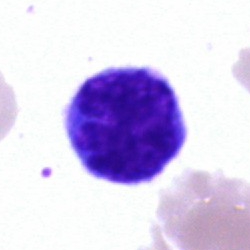

Morphological class: lymphocyte.